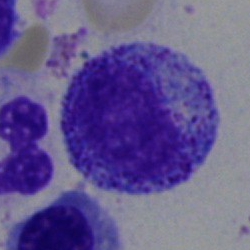 Cell type — progranulocyte.